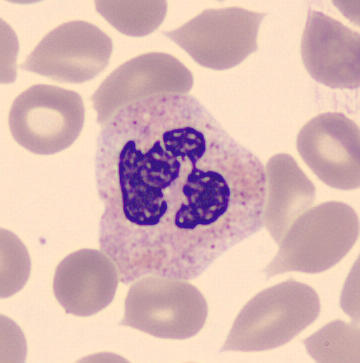

The classification is polymorphonuclear neutrophil.